Bone marrow aspirate smear · 250×250
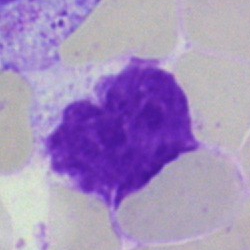
The classification is artifact.